Peripheral blood smear; Romanowsky-type stain; single-cell crop
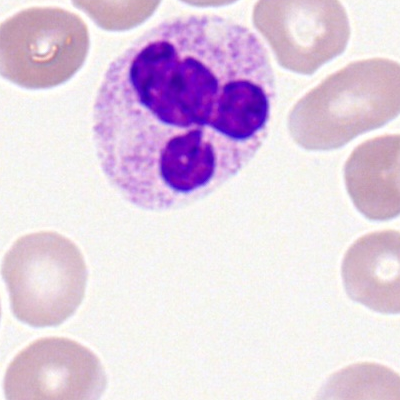Q: What is the morphological classification of this cell?
A: It is a polymorphonuclear neutrophil.